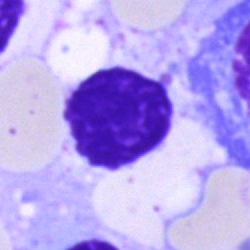 This is an artifact.